MGG-stained; bone marrow smear.
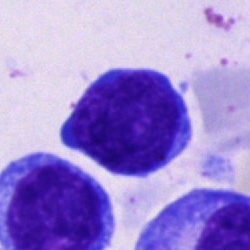
Cell type: lymphocyte.